Cropped around one cell. Bone marrow smear
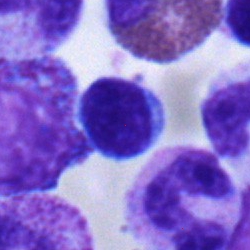 Q: Identify the cell.
A: Lymphocyte.